250×250; single-cell crop; bone marrow smear
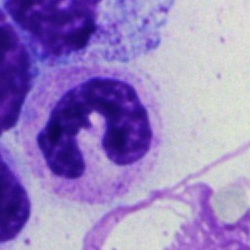
The cell is stab cell.